Bone marrow aspirate smear. 250×250: 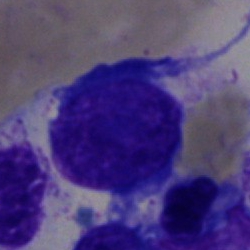
Cell type = blast.